250 by 250 pixels; bone marrow smear — 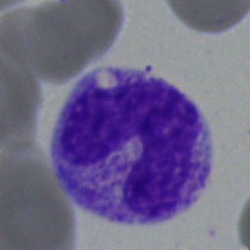
Specimen: bone marrow smear.
Cell: stab cell.
Lineage: myeloid.